Bone marrow smear · Pappenheim-stained:
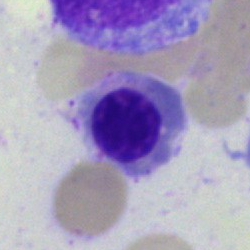 Specimen: bone marrow smear.
Morphological class: erythroblast.
Lineage: erythroid.